Bone marrow smear.
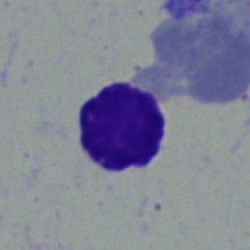
Impression → artifact.